Brightfield microscopy, 40× oil immersion · image size 250×250 · bone marrow aspirate smear:
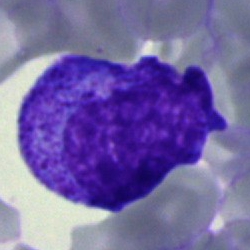 Q: What cell is this?
A: A promyelocyte.